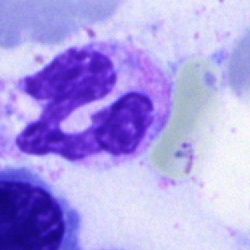 Neutrophil (segmented).